Bone marrow smear:
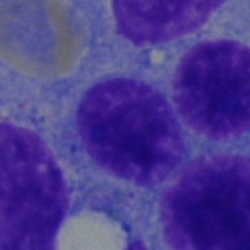

The cell is lymphocyte.